MGG-stained. Cell of interest centered in the field. Bone marrow aspirate smear.
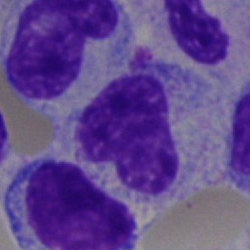

Cell at the center identified as a neutrophil (band).